Brightfield microscopy, 40× oil immersion. Bone marrow smear — 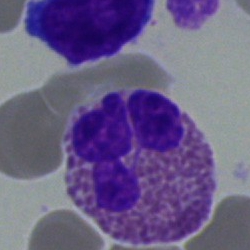
Cell: eosinophilic granulocyte.